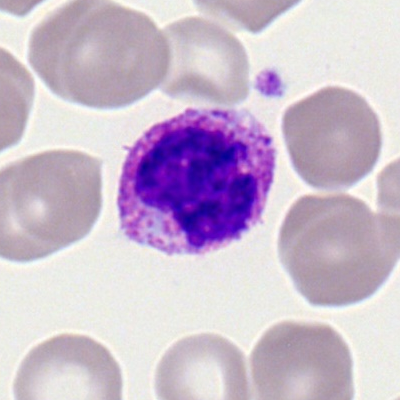
Peripheral blood smear showing a basophil.